Bone marrow aspirate smear · single-cell crop · Pappenheim-stained.
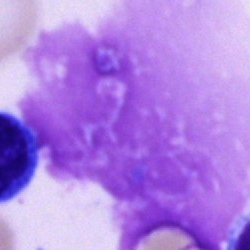

Cell — artefact.